Peripheral blood smear. Brightfield, 100× oil-immersion objective: 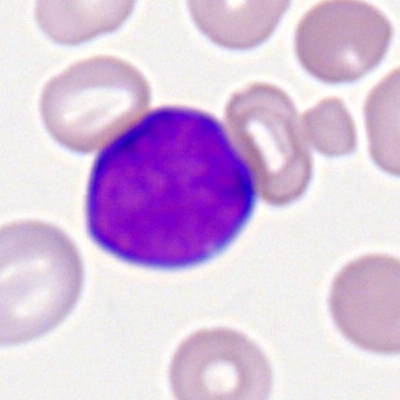

The cell shown is a myeloblast.